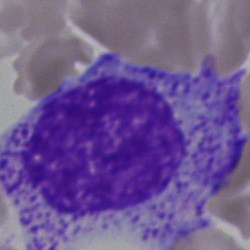The morphological class is progranulocyte.